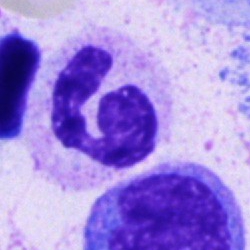Q: Which cell type is shown here?
A: Segmented neutrophil.